Bone marrow aspirate smear; cropped around one cell; May-Grünwald-Giemsa/Pappenheim stain: 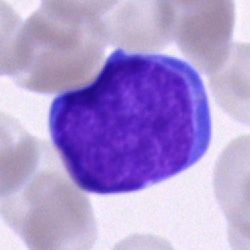The cell is blast cell.